40× oil immersion; bone marrow aspirate smear:
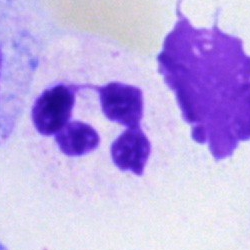{"cell_type": "segmented neutrophil"}